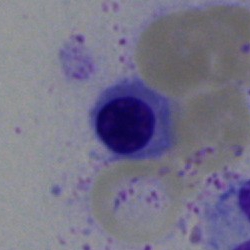 Cell type = normoblast.